Peripheral blood film.
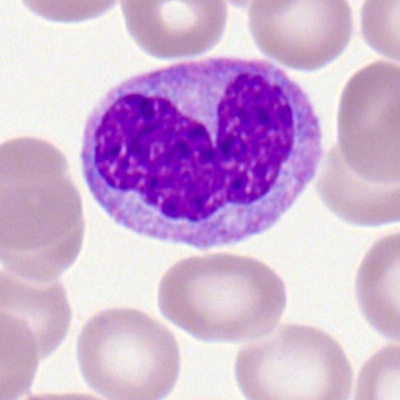

This is a monocyte.